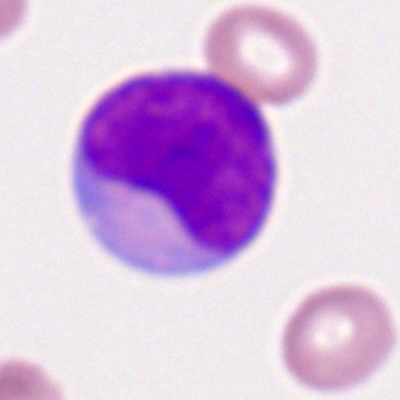
Single-cell crop from a peripheral blood smear: myeloid blast.